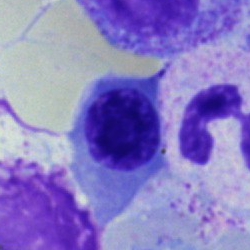

The classification is erythroblast.